Bone marrow aspirate smear — 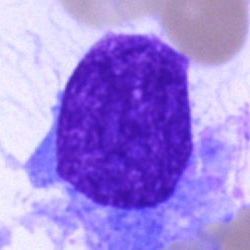The cell is plasmacyte.